Bone marrow smear.
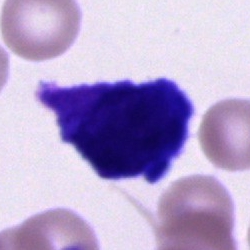Unidentifiable cell.